Bone marrow smear
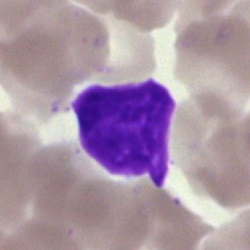Q: What is shown here?
A: Artifact.